Bone marrow aspirate smear
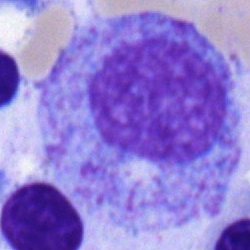Q: What is the morphological classification of this cell?
A: It is a progranulocyte.